Bone marrow smear; May-Grünwald-Giemsa stain.
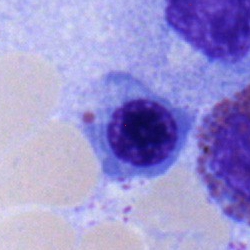

{"cell_type": "nucleated red cell", "lineage": "erythroid"}